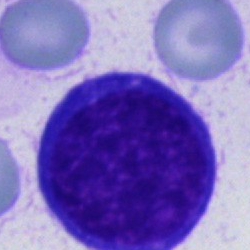Q: What type of cell is this?
A: Cell not matching the other categories.